Bone marrow smear.
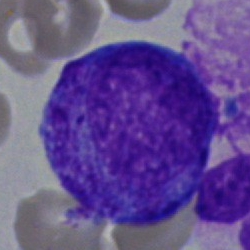
Q: Which cell type is shown here?
A: It is a promyelocyte.